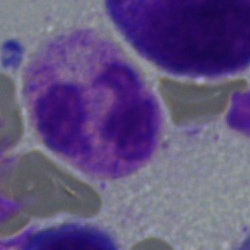
Q: Which cell type is shown here?
A: A segmented neutrophil.